Bone marrow aspirate smear: 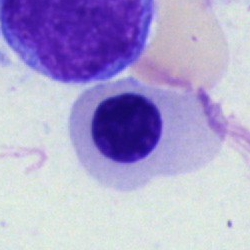

The cell shown is a normoblast.